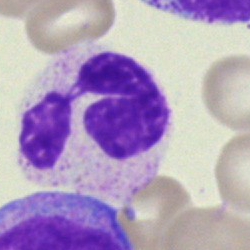Q: Which cell type is shown here?
A: This is a polymorphonuclear neutrophil.